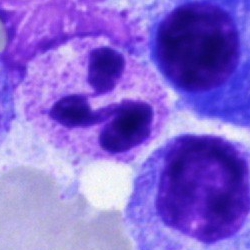

Cell at the center identified as a segmented neutrophil.